250×250 px. Bone marrow smear
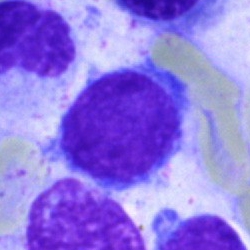{"cell_type": "lymphocyte", "lineage": "lymphoid"}